Bone marrow aspirate smear · brightfield microscopy, 40× oil immersion:
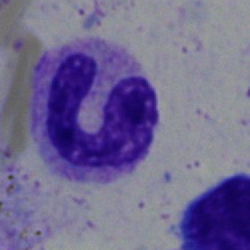

A band neutrophil.